40× oil immersion. 250×250 px. Bone marrow smear: 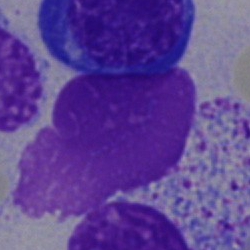
Artifact.